May-Grünwald-Giemsa/Pappenheim stain. Bone marrow aspirate smear
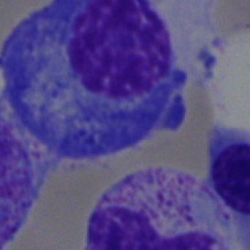
{"cell_type": "plasmacyte"}